Bone marrow aspirate smear — 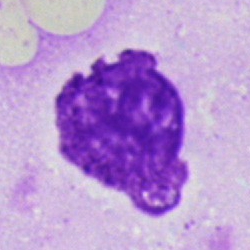Q: What is shown here?
A: Artefact.